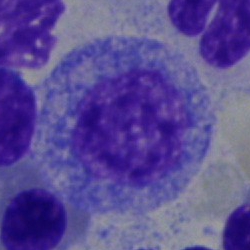 This is a progranulocyte.